250×250 px · cell of interest centered in the field · bone marrow smear: 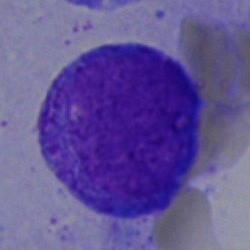The cell shown is a progranulocyte.